Bone marrow aspirate smear.
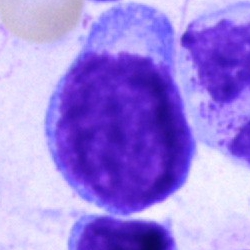

The classification is blast.